Cell of interest centered in the field; 250 by 250 pixels; bone marrow smear — 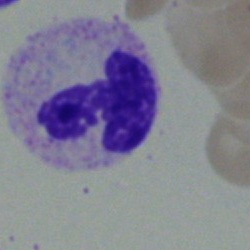
Classification: neutrophil (segmented).